Bone marrow smear
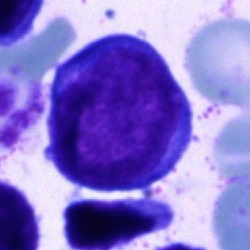Pronormoblast.